May-Grünwald-Giemsa stain; 40× objective, oil immersion; bone marrow smear.
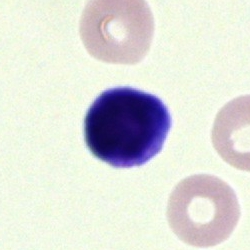

An artifact.